Bone marrow aspirate smear
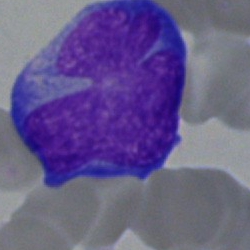 Morphology — blast.